Bone marrow aspirate smear: 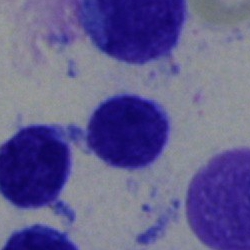Morphology consistent with a lymphocyte.